Peripheral blood film:
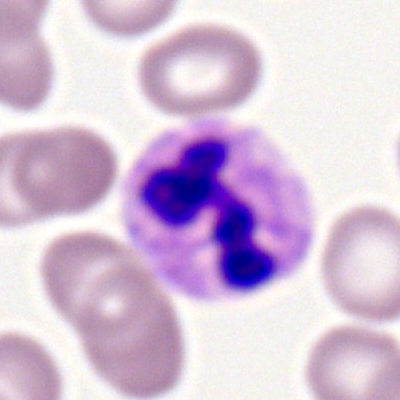
Q: What cell is this?
A: Segmented neutrophil.